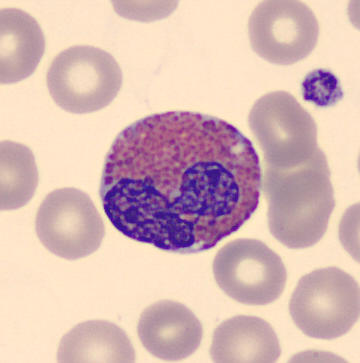 Specimen: peripheral blood film.
Morphological class: eosinophil.
Lineage: myeloid.